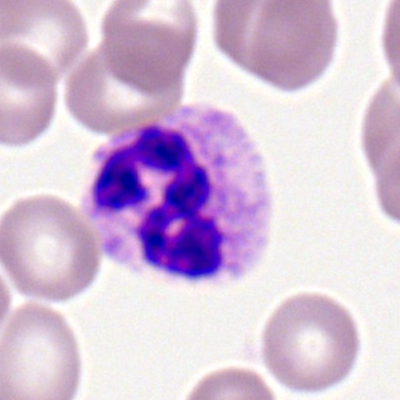 Morphology consistent with a polymorphonuclear neutrophil.